Peripheral blood film: 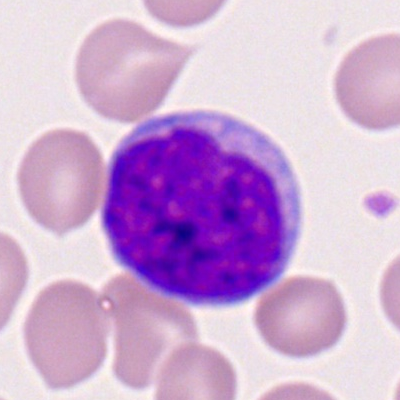 Cell = myeloid blast.